Peripheral blood smear — 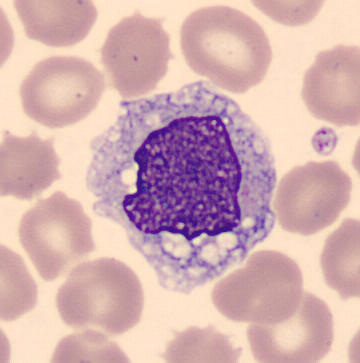
Showing a monocyte.